May-Grünwald-Giemsa-stained · peripheral blood film.
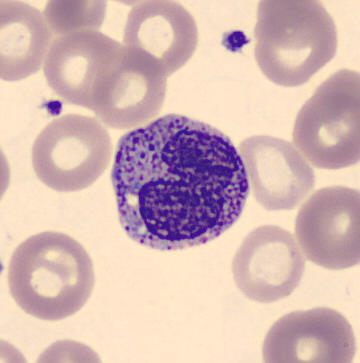
A metamyelocyte.